Brightfield, 40× oil-immersion objective · Pappenheim-stained · bone marrow aspirate smear:
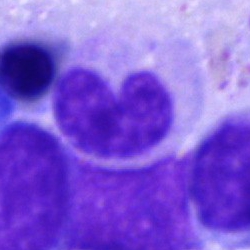Morphology consistent with a metamyelocyte.